Bone marrow smear.
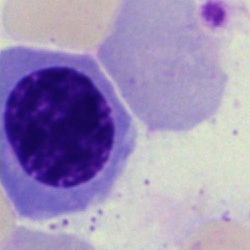

Morphology consistent with a nucleated red cell.